Brightfield, 40× oil-immersion objective · bone marrow smear.
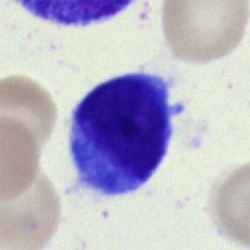

Showing a lymphocyte.